Bone marrow smear; brightfield microscopy, 40× oil immersion; image size 250×250:
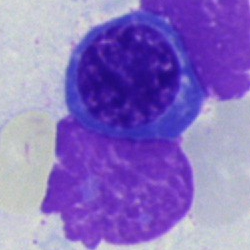
Q: What is shown here?
A: Nucleated red blood cell.